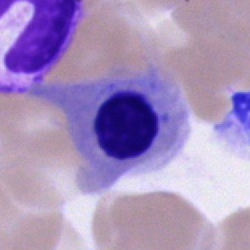

Specimen: bone marrow aspirate smear.
Morphological class: nucleated red cell.
Lineage: erythroid.